Bone marrow smear · 40× objective, oil immersion · May-Grünwald-Giemsa/Pappenheim stain: 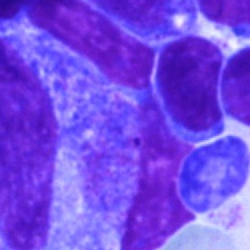 Morphological class = lymphocyte.